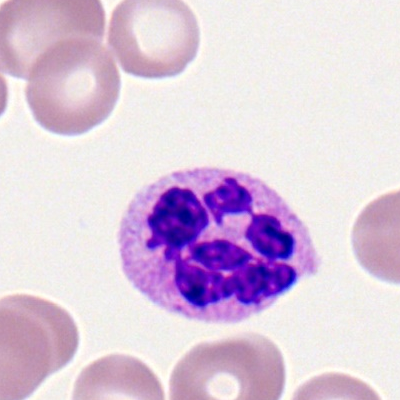
Q: Which cell type is shown here?
A: This is a segmented neutrophil.